Bone marrow aspirate smear: 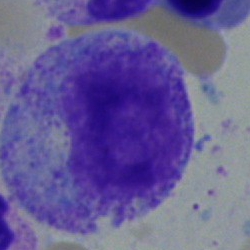
Cell — promyelocyte.